40× oil immersion; bone marrow smear; image size 250×250:
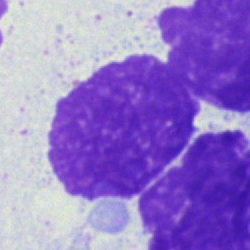

Impression — artifact.